Bone marrow aspirate smear
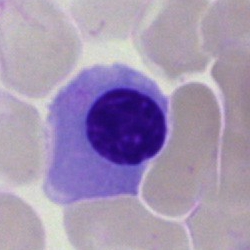Q: What is the morphological classification of this cell?
A: Nucleated red blood cell.